Bone marrow smear.
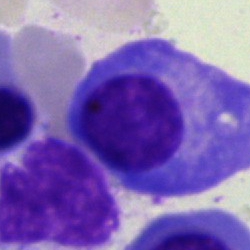
Morphological class: plasma cell.